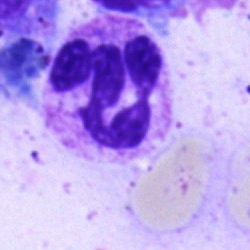

A segmented neutrophil.